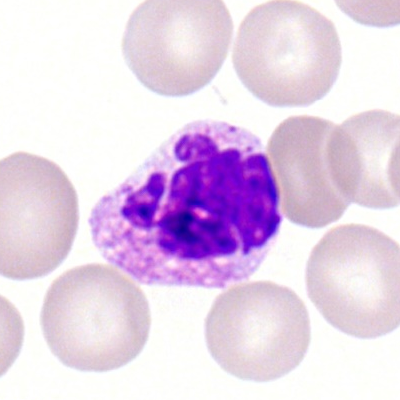Peripheral blood smear showing a basophil.